Single-cell crop · bone marrow smear
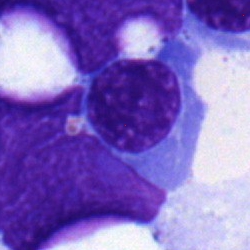

Showing a normoblast.